Cropped around one cell · bone marrow smear · 40× objective, oil immersion: 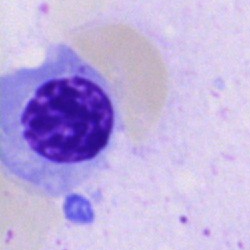 Classification — normoblast.